Single-cell crop. Bone marrow smear. Pappenheim-stained:
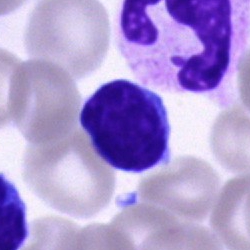

{"cell_type": "lymphocyte", "lineage": "lymphoid"}